Bone marrow smear · cropped around one cell · Pappenheim-stained
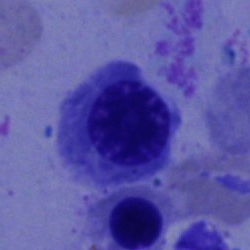 Cell = nucleated red blood cell.